Peripheral blood smear. Single-cell crop. CellaVision DM96 digital cell image:
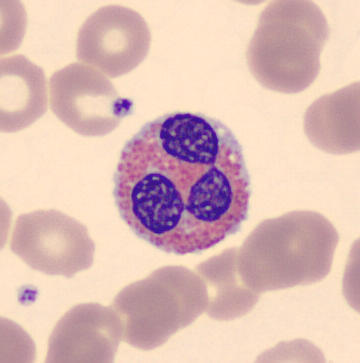An eosinophil.